Peripheral blood film
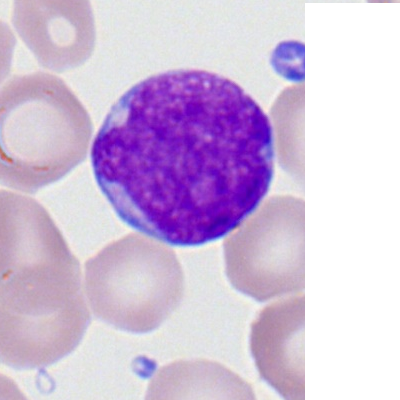 Q: What cell is this?
A: This is a myeloid blast.